40× oil immersion; bone marrow aspirate smear; cell of interest centered in the field: 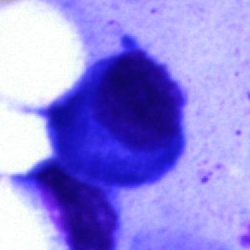

This is a plasma cell.